Pappenheim-stained; bone marrow smear:
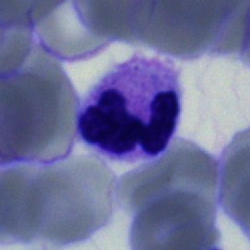Cell at the center identified as a neutrophil (segmented).